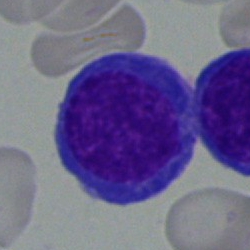 Single-cell crop from a bone marrow smear: plasma cell.